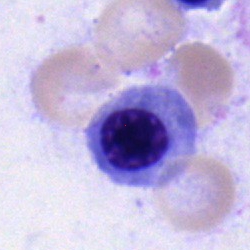
Q: What cell is this?
A: A normoblast.